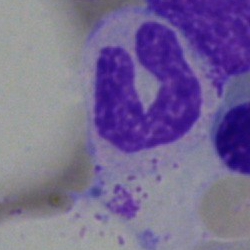 Impression — neutrophil (segmented).